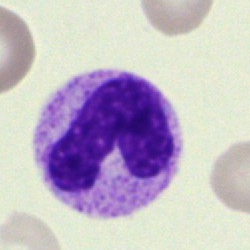 This is a band-form neutrophil.